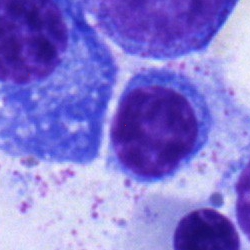 Classification: lymphocyte.